Bone marrow smear; 250 by 250 pixels
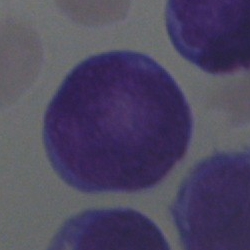A blast cell.